Bone marrow aspirate smear
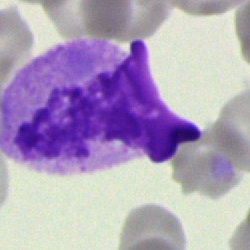The classification is artefact.